May-Grünwald-Giemsa/Pappenheim stain · bone marrow smear · field centered on one cell.
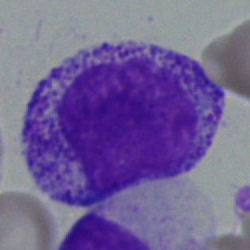

Q: Which cell type is shown here?
A: It is a promyelocyte.